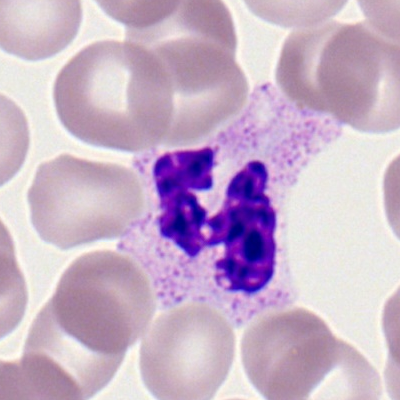The classification is polymorphonuclear neutrophil.